May-Grünwald-Giemsa stain; bone marrow aspirate smear: 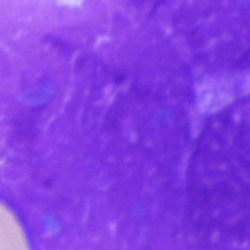
The cell is artifact.